Brightfield microscopy, 40× oil immersion · bone marrow smear
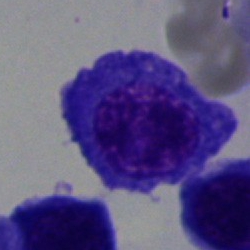

Nucleated red blood cell.